Bone marrow smear: 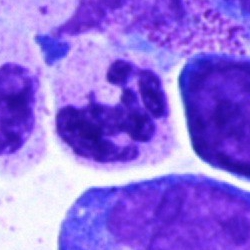

Q: What is the morphological classification of this cell?
A: Polymorphonuclear neutrophil.